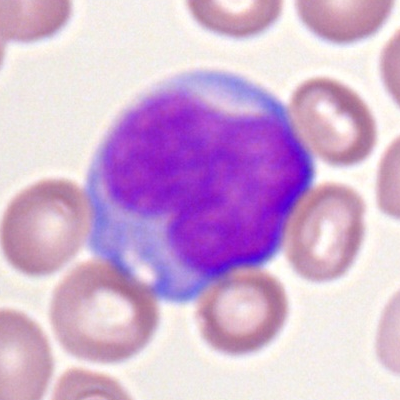

Morphological class: myeloblast.